Bone marrow smear.
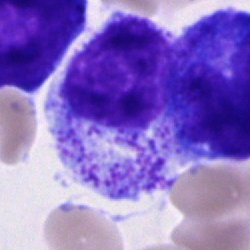Specimen: bone marrow aspirate smear.
Cell: nucleated red blood cell.